Bone marrow aspirate smear; 250 by 250 pixels:
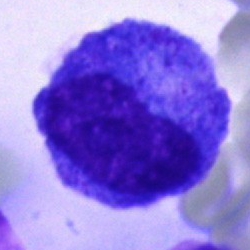 Morphology — promyelocyte.